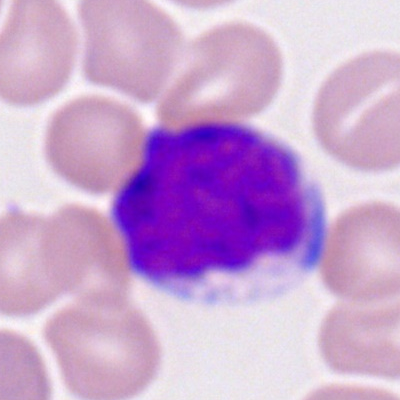
Peripheral blood smear showing a myeloid blast.